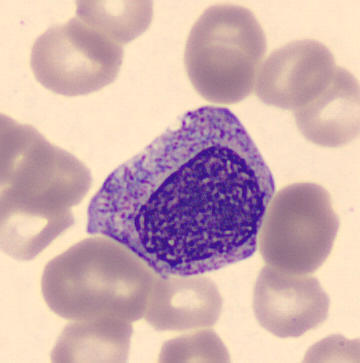
360 by 363 pixels; CellaVision DM96 digital cell image; peripheral blood smear.
Cell = promyelocyte.